Bone marrow smear: 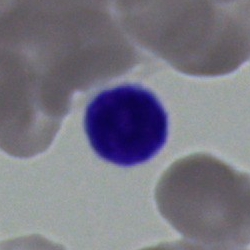
{"cell_type": "lymphocyte", "lineage": "lymphoid"}